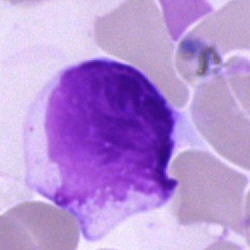This is an artifact.